Bone marrow smear: 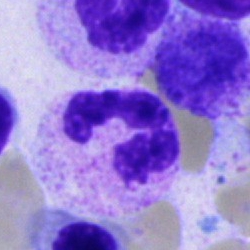Q: Which cell type is shown here?
A: This is a polymorphonuclear neutrophil.